Cropped around one cell · bone marrow smear · brightfield microscopy, 40× oil immersion — 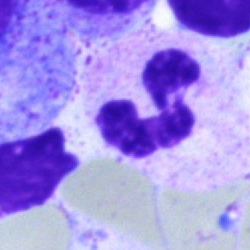 Specimen: bone marrow aspirate smear.
Cell: segmented neutrophil.